250×250; bone marrow smear:
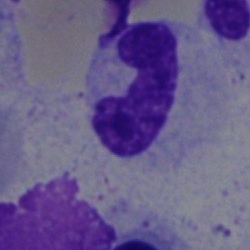
Specimen: bone marrow smear.
Cell type: band neutrophil.
Lineage: myeloid.